Bone marrow smear.
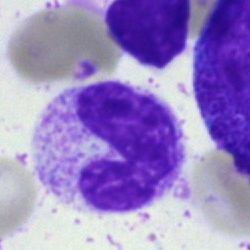

Band neutrophil.